Bone marrow aspirate smear · 40× objective, oil immersion — 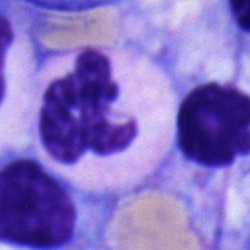 Polymorphonuclear neutrophil.